Bone marrow aspirate smear.
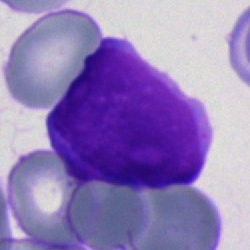

The cell shown is a blast.